Bone marrow aspirate smear
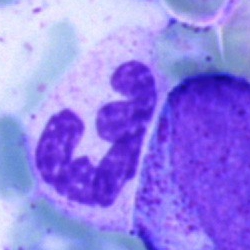 The cell type is neutrophil (segmented).